Bone marrow smear.
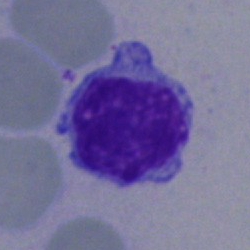 Specimen: bone marrow aspirate smear.
Cell type: lymphocyte.
Lineage: lymphoid.